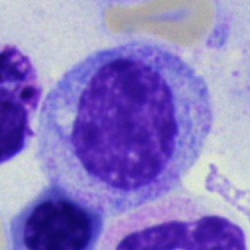

The cell shown is a myelocyte.